Bone marrow aspirate smear.
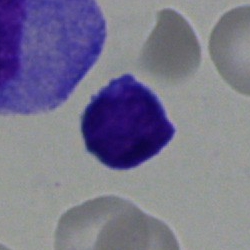The cell shown is a lymphocyte.